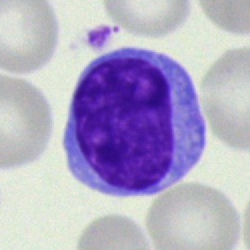
Cell — lymphocyte.